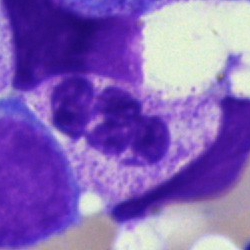
Q: Which cell type is shown here?
A: Polymorphonuclear neutrophil.